Bone marrow smear · brightfield, 40× oil-immersion objective · May-Grünwald-Giemsa stain.
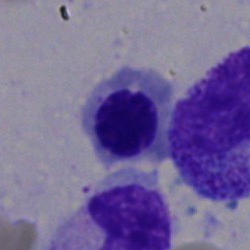

Showing a nucleated red cell.